Bone marrow smear; 250×250 px; brightfield microscopy, 40× oil immersion
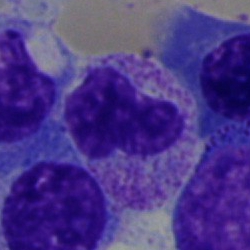
Band-form neutrophil.